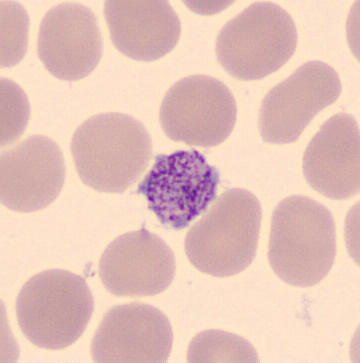Q: What is shown here?
A: Platelet.